Bone marrow smear
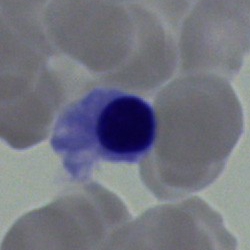Specimen: bone marrow aspirate smear.
Cell type: normoblast.
Lineage: erythroid.